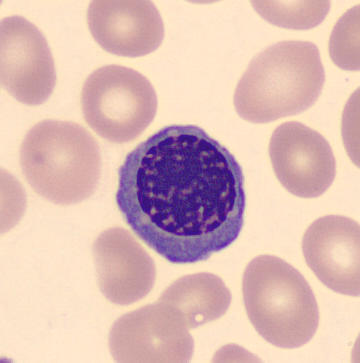

Peripheral blood smear showing an erythroblast.